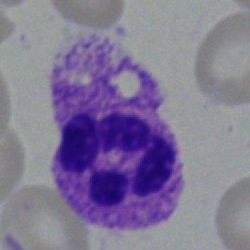
Specimen: bone marrow smear.
Cell: neutrophil (segmented).
Lineage: myeloid.